Peripheral blood smear; single-cell crop.
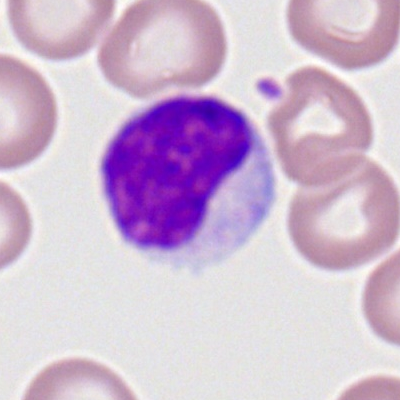 Cell at the center identified as a typical lymphocyte.